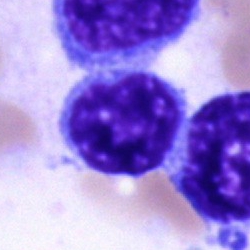

Impression — lymphocyte.